250 by 250 pixels · bone marrow aspirate smear.
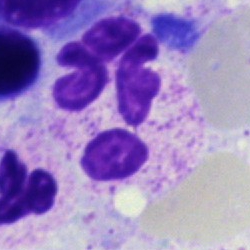 Q: What is shown here?
A: Polymorphonuclear neutrophil.